Cell of interest centered in the field; 250×250 px; bone marrow smear:
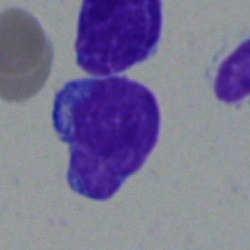

A lymphocyte.